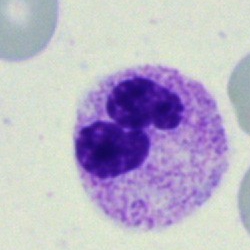Q: Which cell type is shown here?
A: This is a segmented neutrophil.